Bone marrow smear. Image size 250×250.
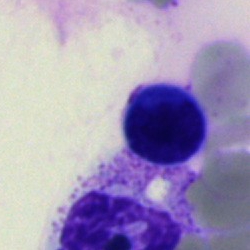

Q: What is shown here?
A: A lymphocyte.